Bone marrow smear — 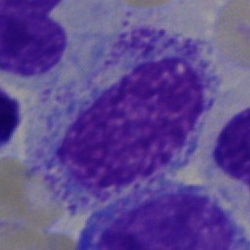Cell type: promyelocyte.